Bone marrow smear. 250 by 250 pixels. Brightfield microscopy, 40× oil immersion
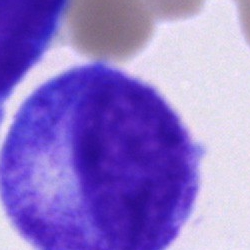
Specimen: bone marrow aspirate smear.
Cell: promyelocyte.
Lineage: myeloid.